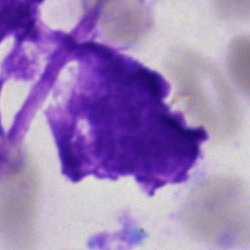This is an artefact.